Single-cell crop. Brightfield, 40× oil-immersion objective. Bone marrow smear — 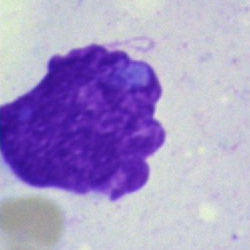

Cell at the center identified as an artifact.